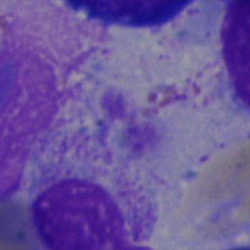
{"cell_type": "artefact"}